Bone marrow smear.
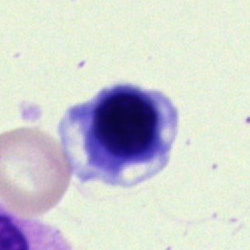
A nucleated red cell.